MGG-stained; bone marrow aspirate smear
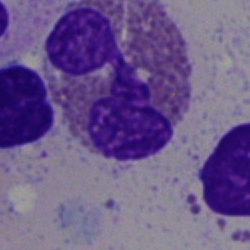 Cell at the center identified as an eosinophil.